Bone marrow smear — 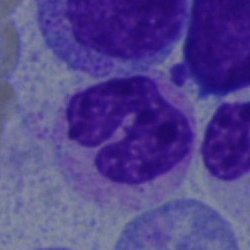 Cell — polymorphonuclear neutrophil.